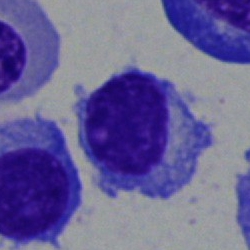 The classification is plasma cell.